Bone marrow smear · image size 250×250
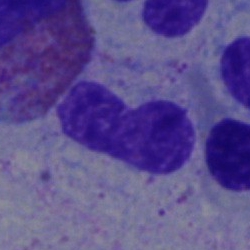{"cell_type": "stab cell", "lineage": "myeloid"}